Peripheral blood smear:
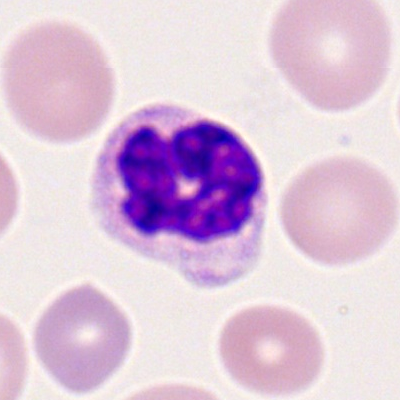
The classification is segmented neutrophil.